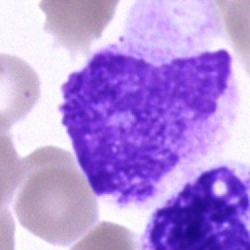The cell type is artifact.